Bone marrow aspirate smear — 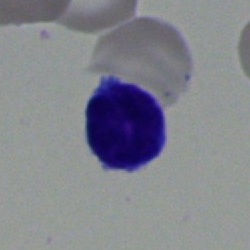{"cell_type": "lymphocyte", "lineage": "lymphoid"}